Field centered on one cell. Bone marrow aspirate smear — 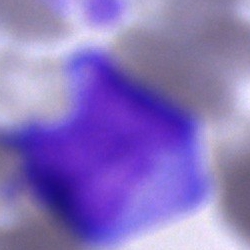

Unidentifiable cell.